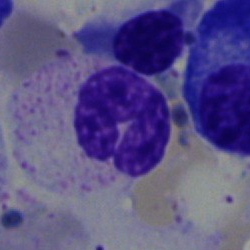

A band-form neutrophil on a bone marrow smear.